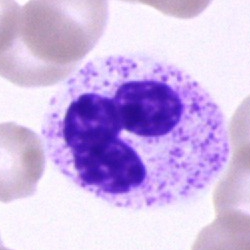

Morphological class — neutrophil (segmented).